250×250; bone marrow smear:
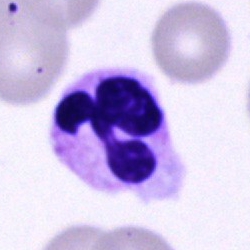A segmented neutrophil.